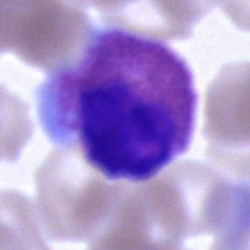
Morphology → eosinophilic granulocyte.